Peripheral blood smear: 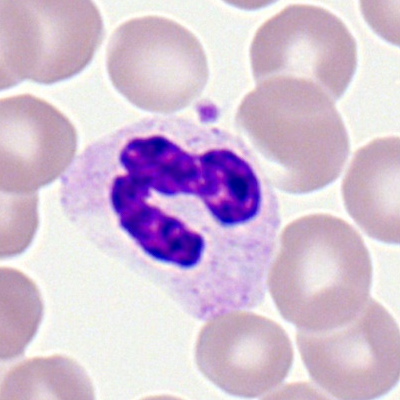

Cell type: segmented neutrophil.